Bone marrow smear — 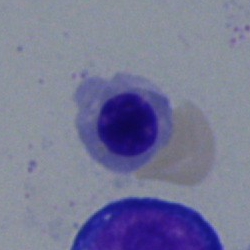

An erythroblast.